100× oil immersion, 14.14 px/µm; peripheral blood smear — 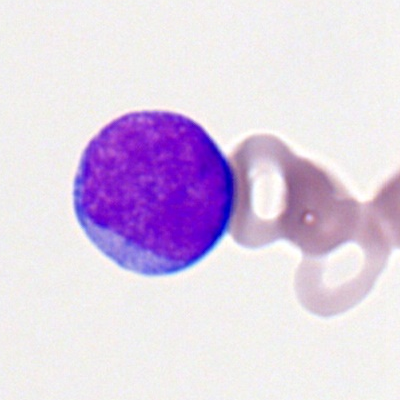Cell: myeloblast.